Cropped around one cell · peripheral blood film · image size 360×363: 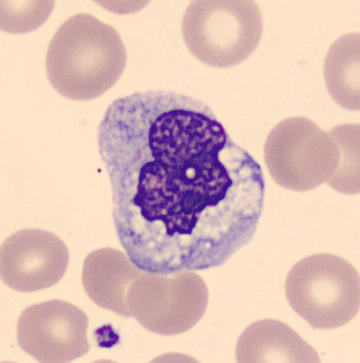The morphological class is monocyte.